Bone marrow smear. Cropped around one cell
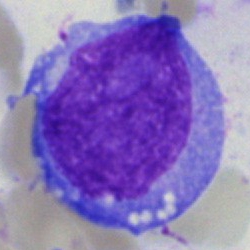
Cell type = blast.